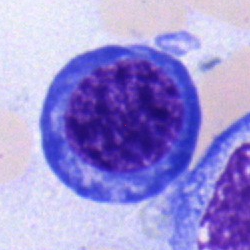 Bone marrow smear showing a nucleated red blood cell.